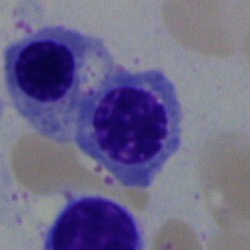 Cell at the center identified as an erythroblast.